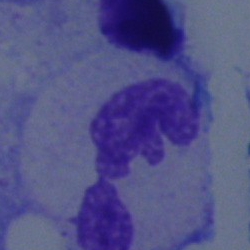Specimen: bone marrow smear.
Cell type: polymorphonuclear neutrophil.
Lineage: myeloid.